Brightfield, 40× oil-immersion objective; bone marrow aspirate smear:
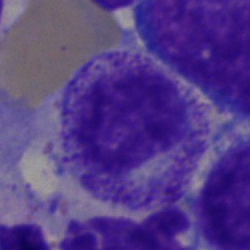

The cell shown is a myelocyte.